Bone marrow smear; Pappenheim-stained: 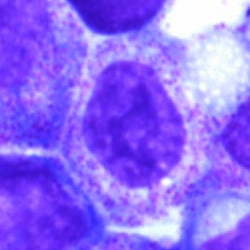Classification = myelocyte.